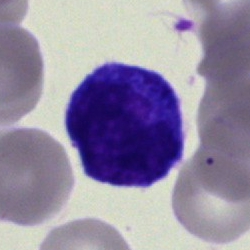 A lymphocyte.